Bone marrow smear. 250×250:
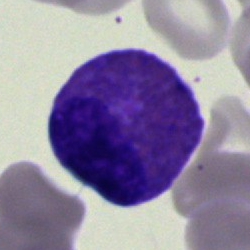

Morphology → eosinophil.